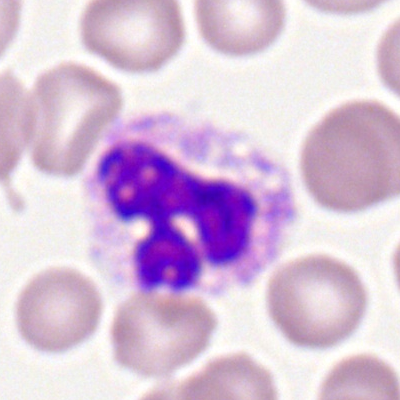

Peripheral blood smear showing a segmented neutrophil.